Bone marrow smear · MGG-stained:
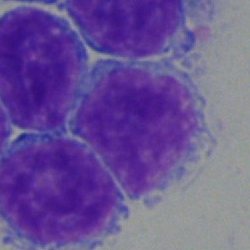 This is a lymphocyte.